MGG-stained; bone marrow smear — 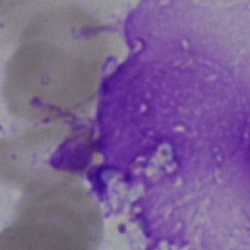

Impression — artifact.